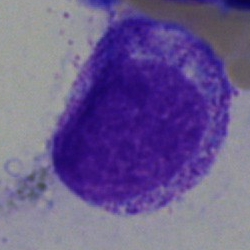
Showing a myelocyte.